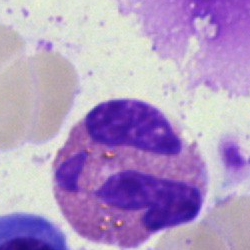

An eosinophilic granulocyte.